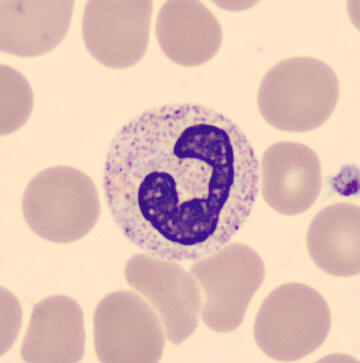Morphology — band-form neutrophil.

Preparation: Field centered on one cell; peripheral blood smear.